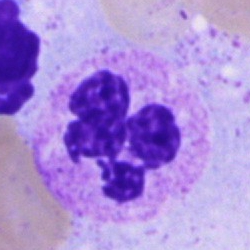Q: What type of cell is this?
A: This is a neutrophil (segmented).